Bone marrow aspirate smear.
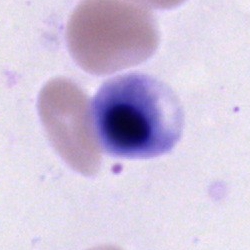
Cell: normoblast.